Peripheral blood film
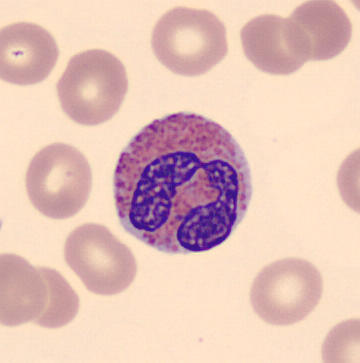

Cell type = eosinophil.